Bone marrow aspirate smear:
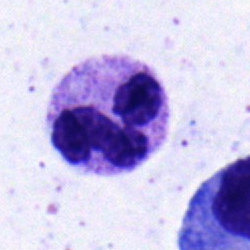This is a segmented neutrophil.